Bone marrow smear — 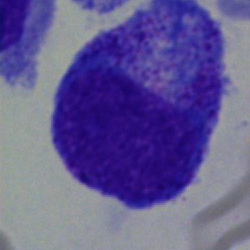 {"cell_type": "promyelocyte", "lineage": "myeloid"}